250×250; bone marrow aspirate smear: 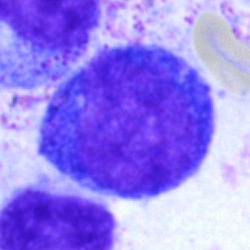

Morphology consistent with a pronormoblast.